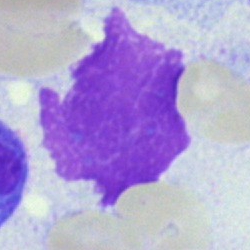 Morphology → artifact.